MGG-stained · bone marrow smear.
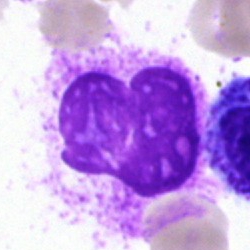Morphology consistent with an artefact.